Field centered on one cell. Bone marrow aspirate smear: 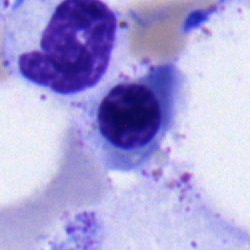Specimen: bone marrow smear.
Cell type: nucleated red cell.